100× objective, oil immersion · peripheral blood smear — 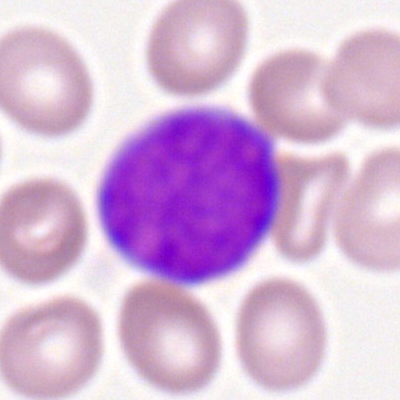

{"cell_type": "myeloblast", "lineage": "myeloid"}